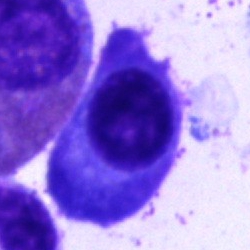
Morphology → plasmacyte.